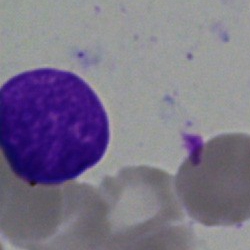This is an artifact.